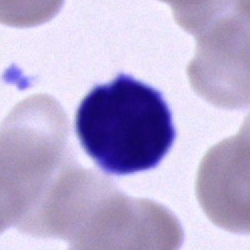
The cell shown is a lymphocyte.